Bone marrow smear
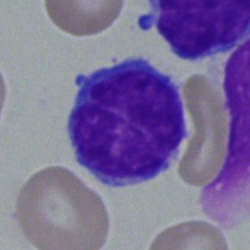

The cell is lymphocyte.